Bone marrow smear
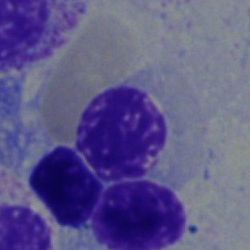
Cell at the center identified as an erythroblast.